Bone marrow smear · field centered on one cell · brightfield microscopy, 40× oil immersion:
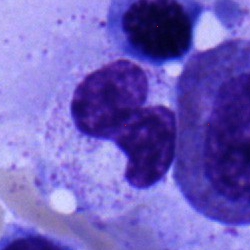

{"cell_type": "band neutrophil", "lineage": "myeloid"}